Bone marrow aspirate smear; 250×250 px; May-Grünwald-Giemsa stain:
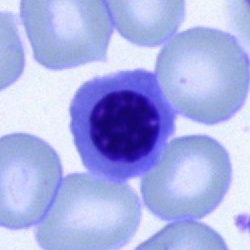Q: Identify the cell.
A: A nucleated red blood cell.